Bone marrow aspirate smear. Cropped around one cell — 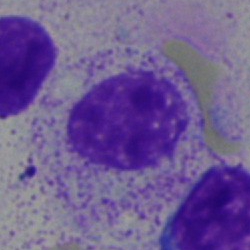Morphological class — myelocyte.